Brightfield, 40× oil-immersion objective; May-Grünwald-Giemsa/Pappenheim stain; bone marrow aspirate smear — 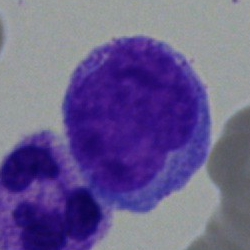The morphological class is blast cell.